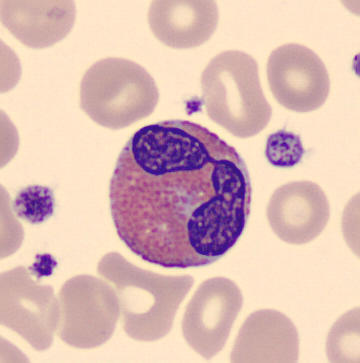
Image: Peripheral blood film. MGG stain.

Morphology consistent with an eosinophil.